Cell of interest centered in the field · bone marrow aspirate smear.
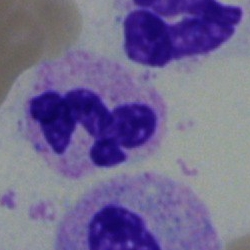
Showing a polymorphonuclear neutrophil.